Peripheral blood smear. Image size 400×400.
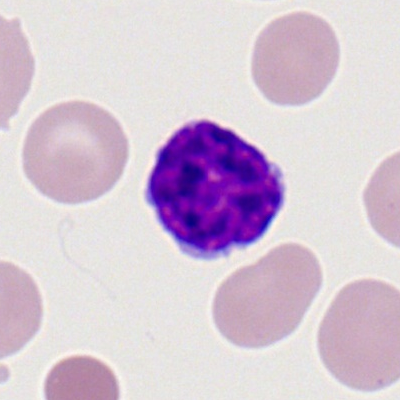 Cell type — typical lymphocyte.